Bone marrow smear · brightfield, 40× oil-immersion objective: 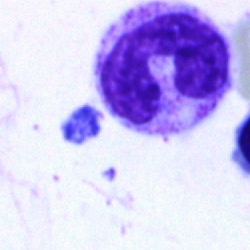The cell shown is a band-form neutrophil.